250 by 250 pixels · Pappenheim-stained · bone marrow smear — 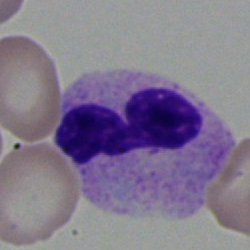
Cell type: polymorphonuclear neutrophil.